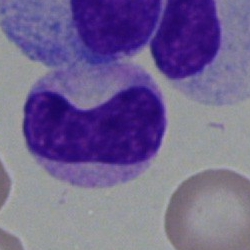
Morphology — neutrophil (band).